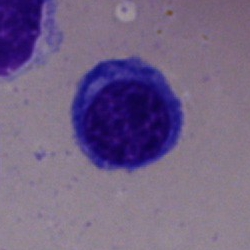Morphology — lymphocyte.